Bone marrow aspirate smear — 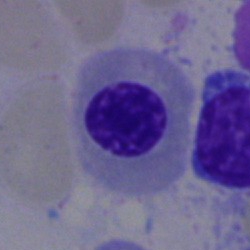Cell at the center identified as a normoblast.